Bone marrow smear; 40× objective, oil immersion
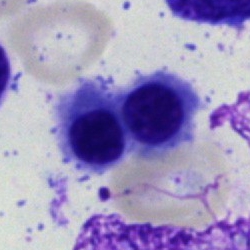 Q: What is shown here?
A: It is a nucleated red blood cell.